Bone marrow smear.
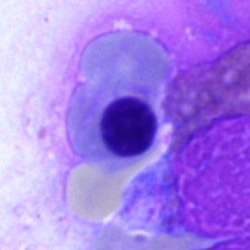
Cell at the center identified as a normoblast.